May-Grünwald-Giemsa stain · bone marrow aspirate smear
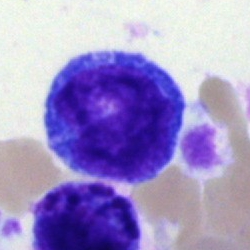Q: Identify the cell.
A: Blast.